Bone marrow aspirate smear.
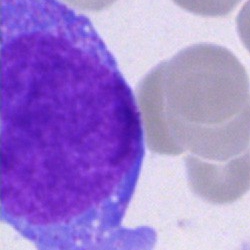 The cell shown is a blast.